40× objective, oil immersion · bone marrow smear · field centered on one cell: 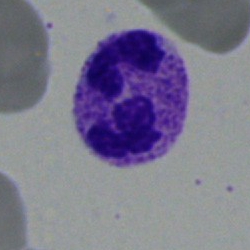This is a polymorphonuclear neutrophil.